250 by 250 pixels · bone marrow smear.
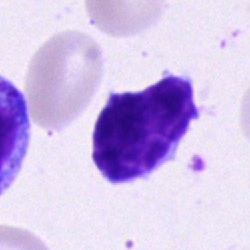 Classification — lymphocyte.